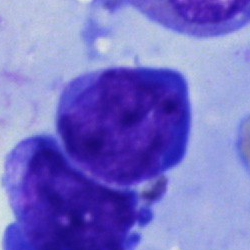

Q: What is shown here?
A: Lymphocyte.